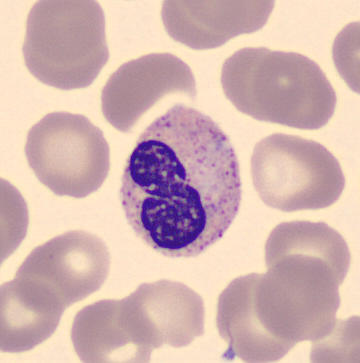

Classification: band neutrophil.